Bone marrow smear: 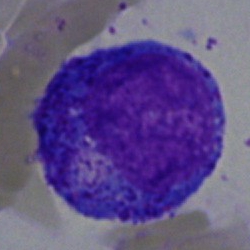 Morphology — promyelocyte.